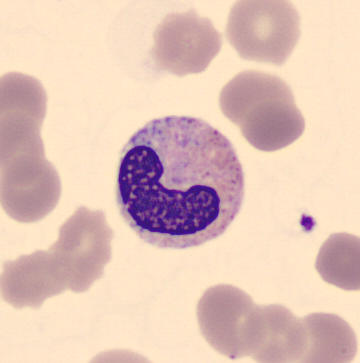Morphology consistent with a neutrophil (band).

Peripheral blood film · CellaVision DM96.